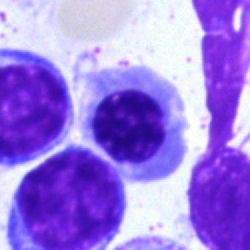Bone marrow smear showing a nucleated red cell.